Pappenheim-stained · bone marrow smear.
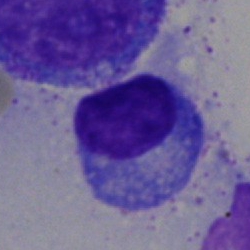

Cell type: plasma cell.